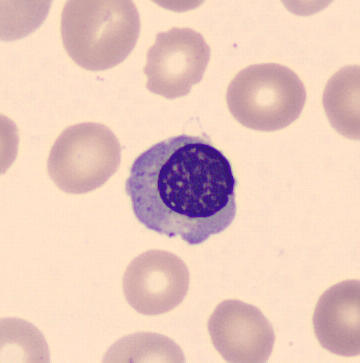
Cell of interest centered in the field; peripheral blood smear. Identified as a nucleated red blood cell.